Bone marrow smear; 40× oil immersion; image size 250×250.
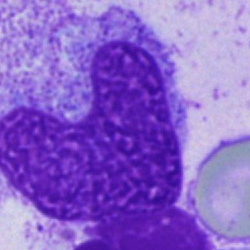Morphology consistent with an artifact.